Pappenheim-stained; bone marrow smear:
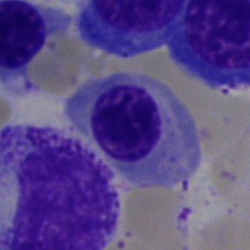Cell type: normoblast.